Bone marrow aspirate smear · May-Grünwald-Giemsa stain.
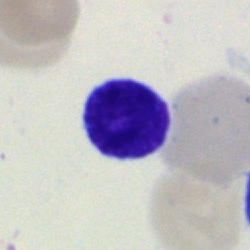
Q: What is shown here?
A: This is a lymphocyte.